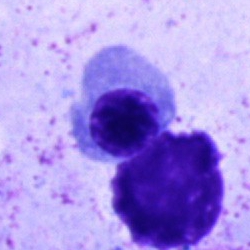
Cell type: normoblast.